Bone marrow aspirate smear
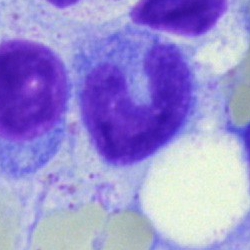

Morphology consistent with a monocyte.